Bone marrow smear · image size 250×250:
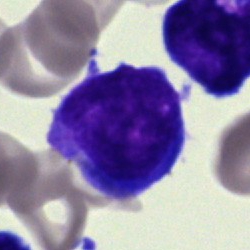

Cell — blast.